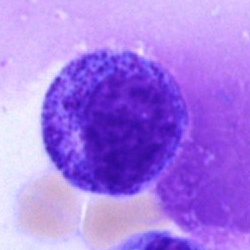
Q: Which cell type is shown here?
A: A promyelocyte.